Brightfield, 40× oil-immersion objective; bone marrow smear.
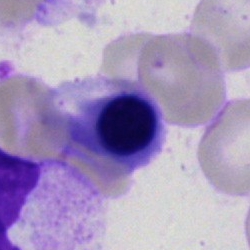

Morphology consistent with a normoblast.